Bone marrow aspirate smear; image size 250×250; single-cell crop.
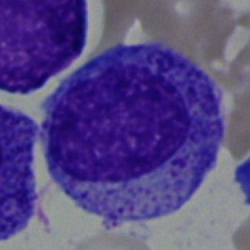

The cell is promyelocyte.